Image size 250×250; bone marrow smear; cropped around one cell: 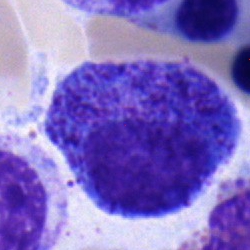 The cell shown is a promyelocyte.